Cell of interest centered in the field; bone marrow aspirate smear; Pappenheim-stained:
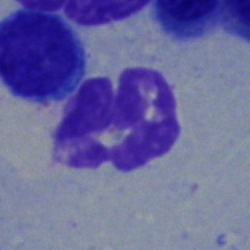
Cell at the center identified as a polymorphonuclear neutrophil.